Pappenheim-stained. Brightfield microscopy, 40× oil immersion. Bone marrow smear: 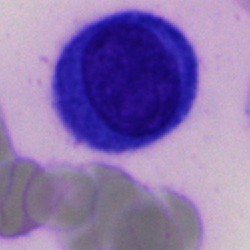 Morphological class — blast.